Bone marrow smear · cell of interest centered in the field
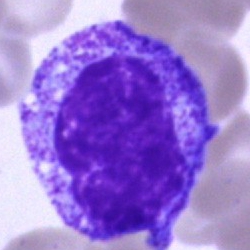 The cell shown is a progranulocyte.